Cropped around one cell. 250×250. Bone marrow aspirate smear: 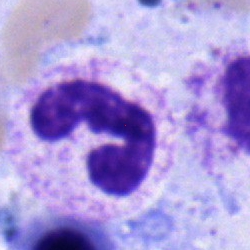 Impression — neutrophil (band).